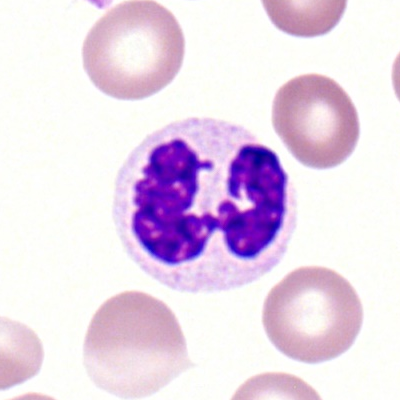Classification = segmented neutrophil.